Image size 250×250. Bone marrow smear: 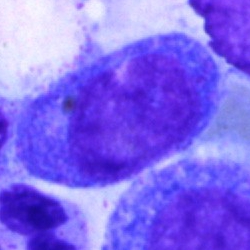
Showing a progranulocyte.